Bone marrow aspirate smear.
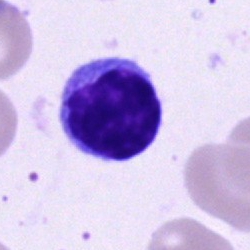
A lymphocyte.